Peripheral blood smear.
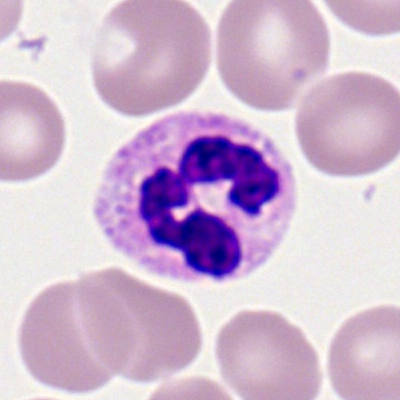

Classification = polymorphonuclear neutrophil.